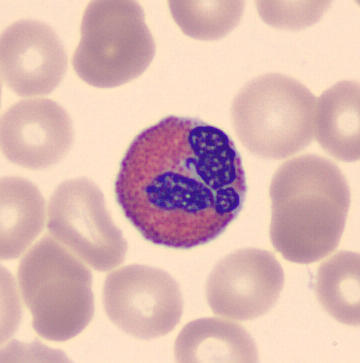

Showing an eosinophilic granulocyte.

Preparation: Peripheral blood smear. Field centered on one cell. 360×363.